Bone marrow smear.
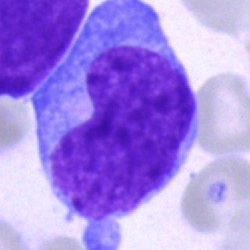 Q: Identify the cell.
A: Blast.